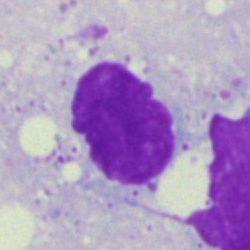Cell = artifact.